250×250. Bone marrow aspirate smear
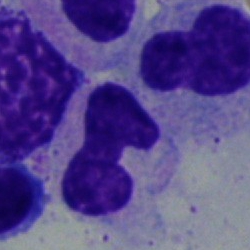

Cell type — neutrophil (band).